Peripheral blood film. Brightfield, 100× oil-immersion objective.
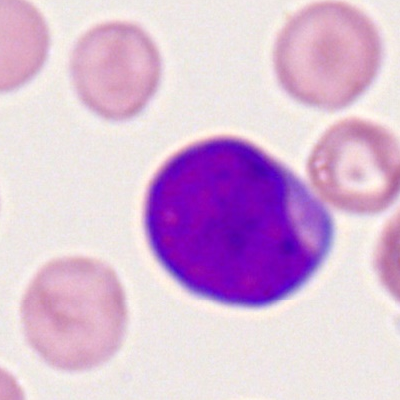 Impression → myeloid blast.